Bone marrow aspirate smear — 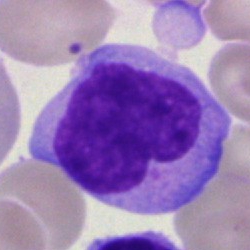

Q: What type of cell is this?
A: A monocyte.